Bone marrow aspirate smear.
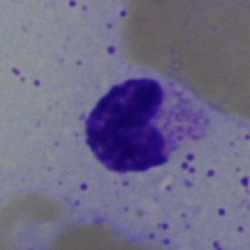Cell at the center identified as a neutrophil (segmented).